Bone marrow smear · Pappenheim-stained: 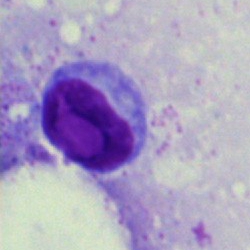 Specimen: bone marrow smear.
Classification: lymphocyte.
Lineage: lymphoid.